Bone marrow aspirate smear:
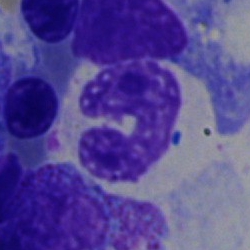

Morphology — band neutrophil.